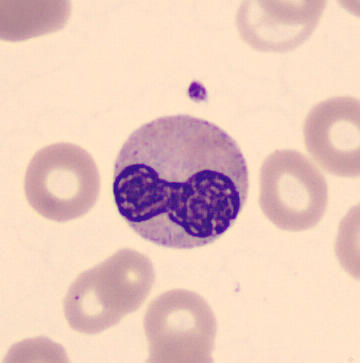
Cell type = neutrophil (band).